May Grünwald-Giemsa stain · field centered on one cell · peripheral blood smear:
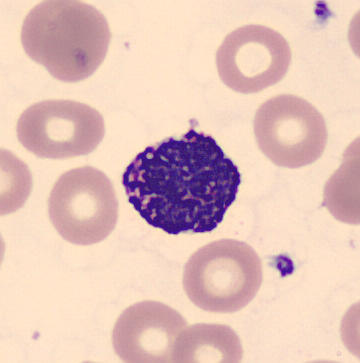Classification: basophil.